Peripheral blood film. M8 digital microscope (Precipoint), 100× oil immersion:
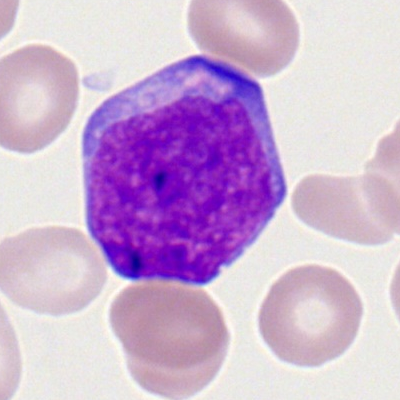Impression — myeloblast.